Bone marrow aspirate smear; single-cell crop:
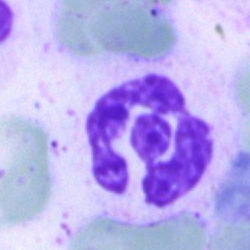

Cell type — segmented neutrophil.